Peripheral blood film; image size 360×363; CellaVision DM96:
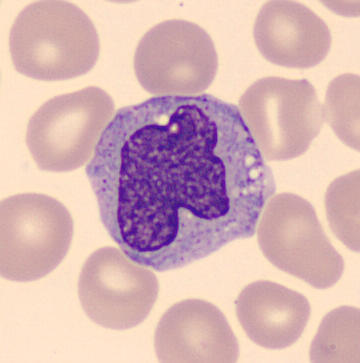

Cell at the center identified as a monocyte.